MGG-stained; bone marrow aspirate smear:
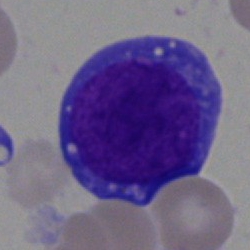 {"cell_type": "blast cell"}